Bone marrow smear. 40× objective, oil immersion.
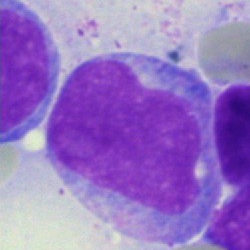Blast.